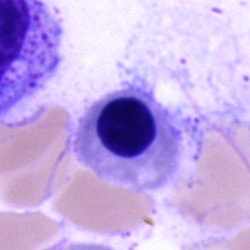
Single-cell crop from a bone marrow smear: erythroblast.